Bone marrow smear
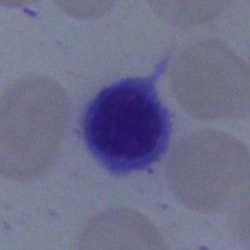

Q: Which cell type is shown here?
A: A nucleated red cell.